Bone marrow aspirate smear · May-Grünwald-Giemsa stain
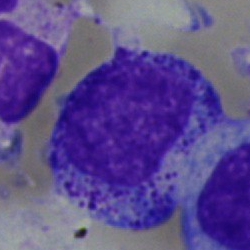 Showing a promyelocyte.